Cropped around one cell · Romanowsky-stained · peripheral blood film: 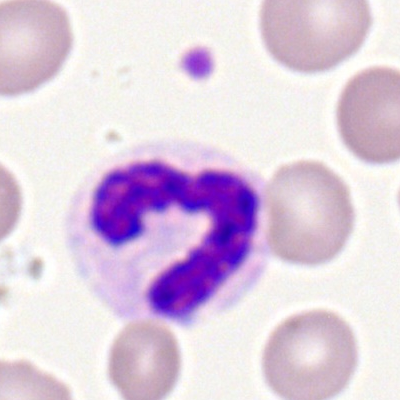

Morphology consistent with a segmented neutrophil.